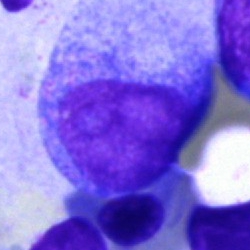 Single-cell crop from a bone marrow smear: progranulocyte.